Peripheral blood smear:
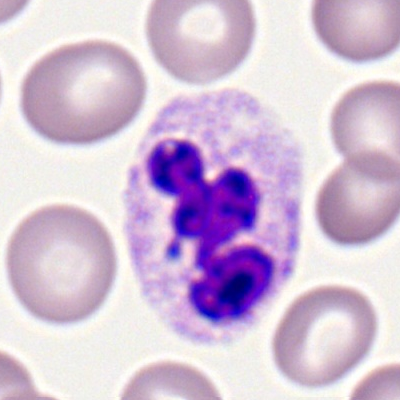The cell shown is a segmented neutrophil.